100× objective, oil immersion; peripheral blood smear.
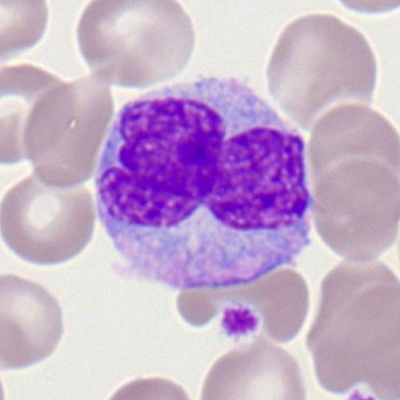
Morphology consistent with a monocyte.